Bone marrow smear · field centered on one cell · 250×250:
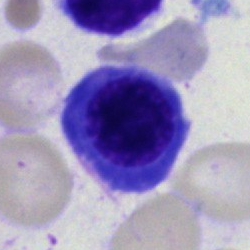
Q: Identify the cell.
A: It is a normoblast.